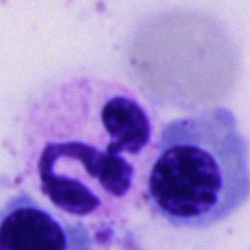
Cell: neutrophil (segmented).